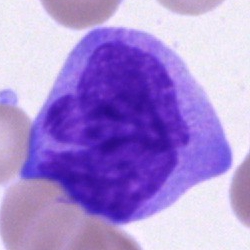
A blast on a bone marrow smear.